Bone marrow aspirate smear; cropped around one cell.
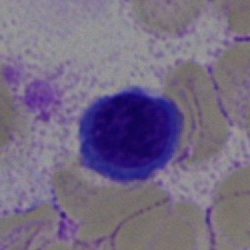 Specimen: bone marrow smear.
Morphological class: lymphocyte.